Pappenheim-stained; bone marrow smear: 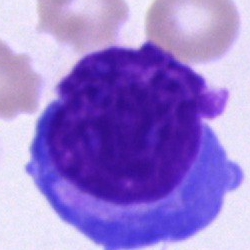Q: Which cell type is shown here?
A: It is a plasmacyte.